250×250 · field centered on one cell · bone marrow smear
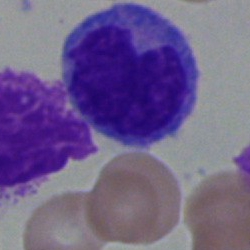Cell type — monocyte.